Bone marrow smear:
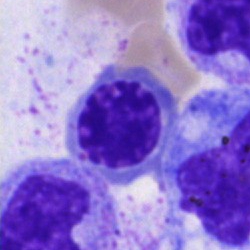 Morphology consistent with a nucleated red blood cell.